Bone marrow smear:
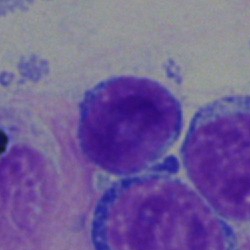

The cell shown is a lymphocyte.